Single-cell crop · bone marrow smear · brightfield, 40× oil-immersion objective.
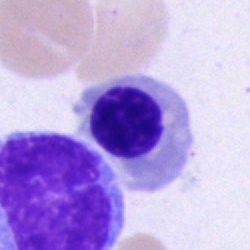
Cell — normoblast.